Bone marrow aspirate smear. Single-cell crop
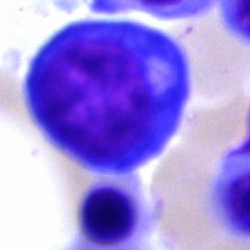Morphological class: nucleated red cell.